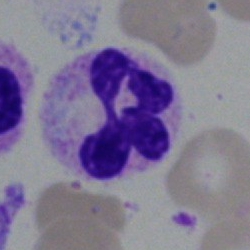

Q: Which cell type is shown here?
A: This is a neutrophil (segmented).